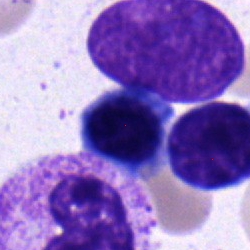

Morphology consistent with a nucleated red blood cell.